Bone marrow aspirate smear: 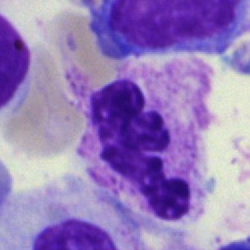Impression — neutrophil (segmented).